Peripheral blood film · 400×400 · Romanowsky-type stain: 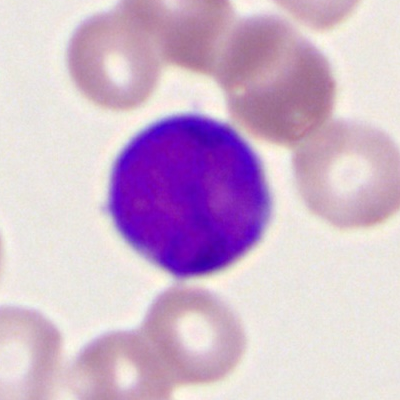

Cell: myeloid blast.